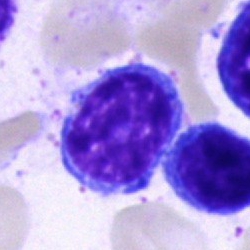
Q: What is the morphological classification of this cell?
A: Lymphocyte.